Bone marrow smear — 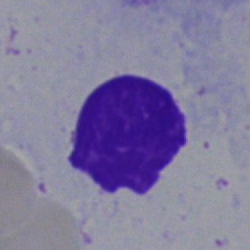 Morphological class = artefact.